Bone marrow smear · cropped around one cell
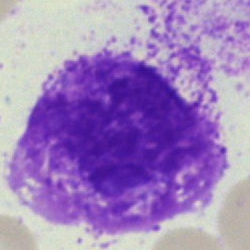

Specimen: bone marrow smear.
Classification: artefact.